Bone marrow smear.
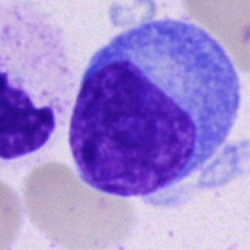 A plasma cell.